Bone marrow aspirate smear — 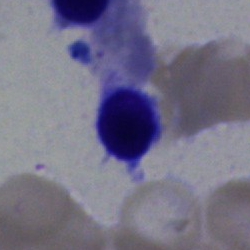
This is a normoblast.